Peripheral blood smear.
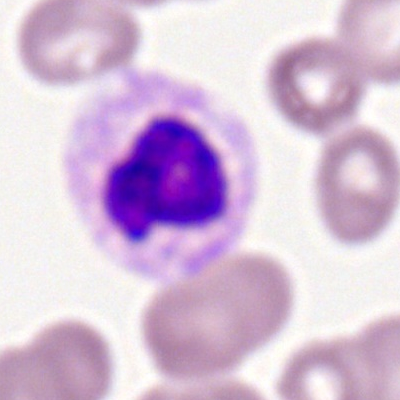
Morphology — polymorphonuclear neutrophil.